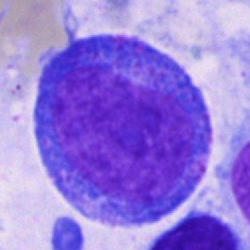
A progranulocyte on a bone marrow smear.